Bone marrow smear
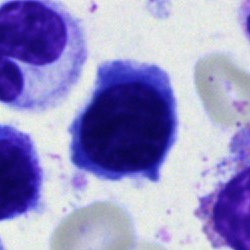
Q: Which cell type is shown here?
A: A nucleated red blood cell.